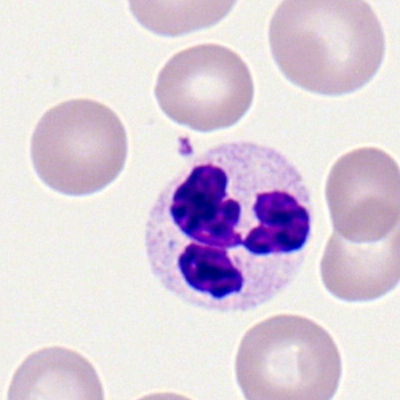 The classification is polymorphonuclear neutrophil.